MGG-stained. Bone marrow smear: 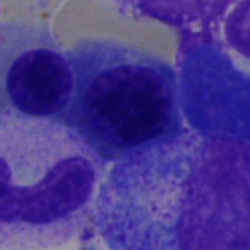

The classification is normoblast.